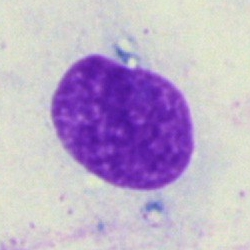
Showing an artifact.